Bone marrow smear — 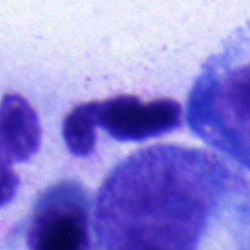

Q: What type of cell is this?
A: It is a segmented neutrophil.